40× objective, oil immersion. Bone marrow smear:
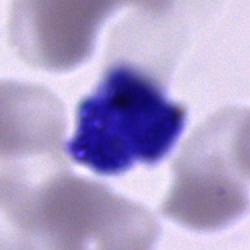Showing an unidentifiable cell.